Field centered on one cell · peripheral blood film · 100× oil immersion, 14.14 px/µm — 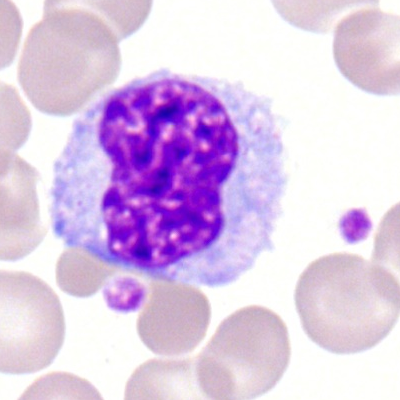 Morphology — monocyte.